Bone marrow smear: 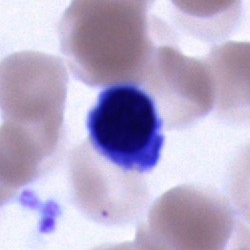
This is an unidentifiable cell.